Bone marrow smear; brightfield microscopy, 40× oil immersion; single-cell crop
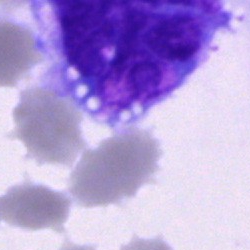
Q: What is shown here?
A: It is a blast.